Bone marrow smear; single-cell crop
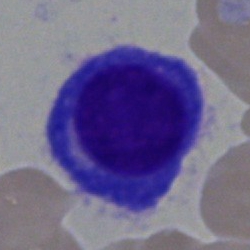

Q: What type of cell is this?
A: A plasma cell.